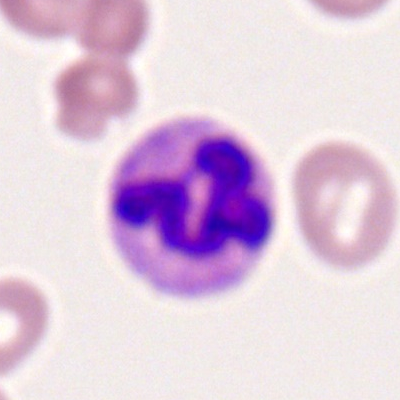 Q: What is shown here?
A: Segmented neutrophil.